Bone marrow smear; MGG-stained — 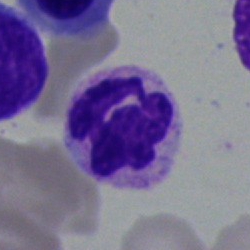

Impression → polymorphonuclear neutrophil.